40× objective, oil immersion; 250×250; bone marrow smear.
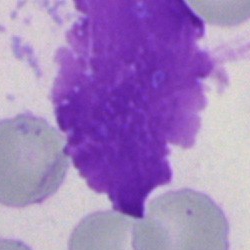Q: What is shown here?
A: It is an artefact.